Peripheral blood film
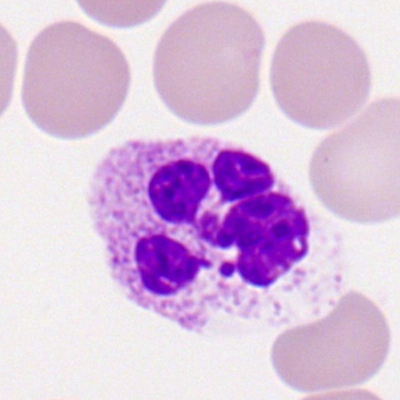

Segmented neutrophil.